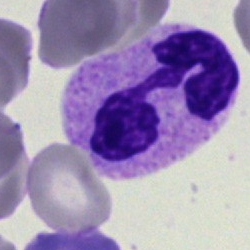 {"cell_type": "neutrophil (segmented)"}